250 by 250 pixels; bone marrow smear.
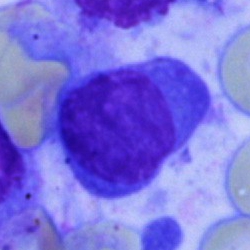
Morphology consistent with a plasmacyte.